Cropped around one cell; bone marrow aspirate smear — 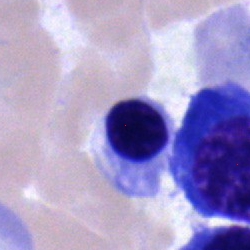 Showing a nucleated red cell.